May-Grünwald-Giemsa/Pappenheim stain · bone marrow smear · field centered on one cell:
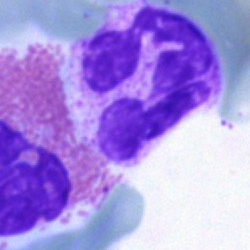

The classification is polymorphonuclear neutrophil.